Bone marrow aspirate smear
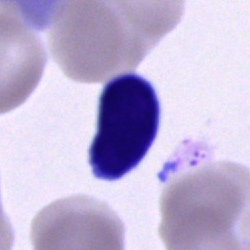

Cell — lymphocyte.